Cell of interest centered in the field; peripheral blood smear; Romanowsky-stained
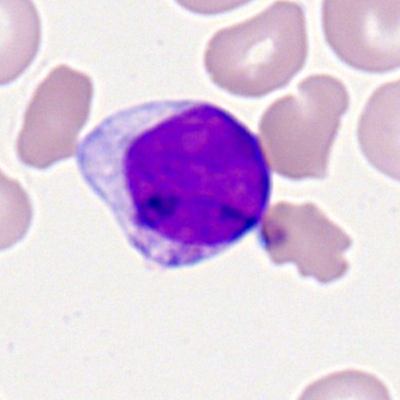
Specimen: peripheral blood smear.
Classification: lymphocyte.